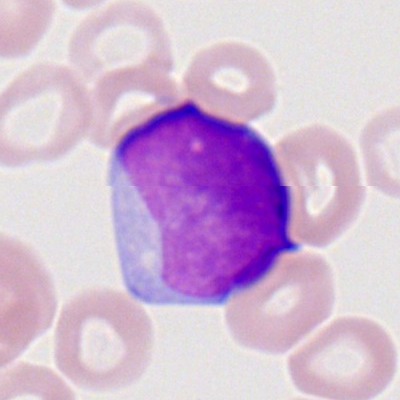
Specimen: peripheral blood smear.
Morphological class: myeloid blast.
Lineage: myeloid.